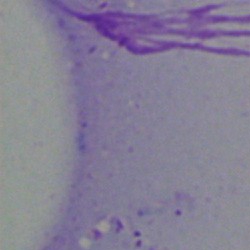 Cell = artifact.